Bone marrow smear.
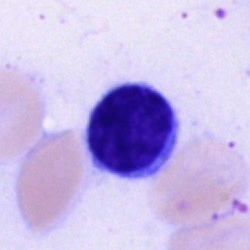

{"cell_type": "lymphocyte"}